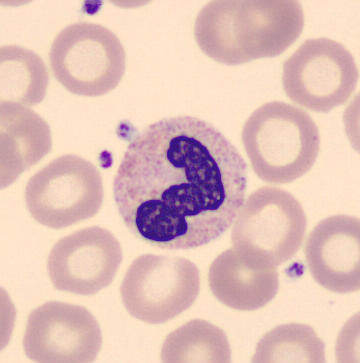
Specimen: peripheral blood film.
Cell: band neutrophil.
Lineage: myeloid.